Bone marrow smear; brightfield microscopy, 40× oil immersion:
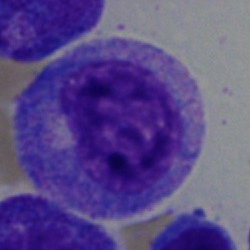Q: Identify the cell.
A: This is a promyelocyte.